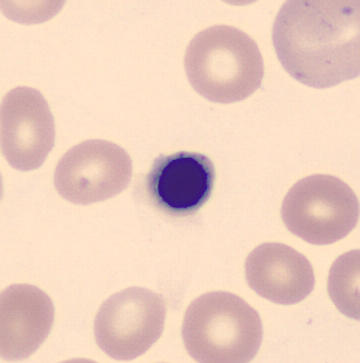 Classification = normoblast.